Bone marrow smear; brightfield microscopy, 40× oil immersion — 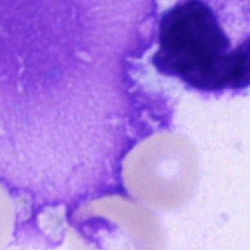
Q: What is shown here?
A: This is an artifact.